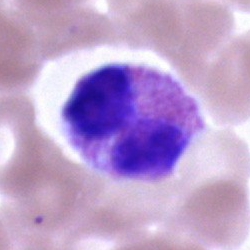

Morphology — eosinophilic granulocyte.